Bone marrow smear · 250×250:
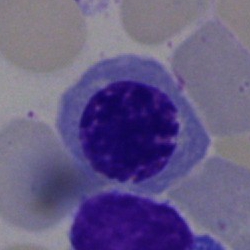 The cell type is normoblast.